Peripheral blood film:
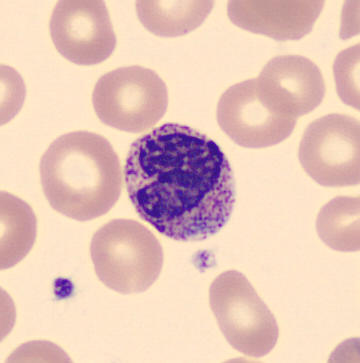 Cell at the center identified as a metamyelocyte.